Bone marrow aspirate smear — 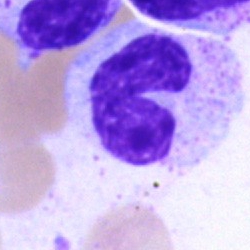

This is a band-form neutrophil.